Bone marrow aspirate smear.
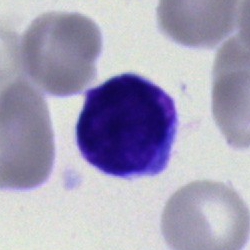 Cell = blast cell.